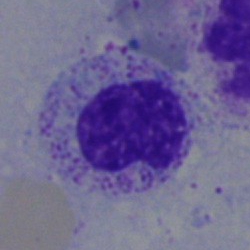The cell shown is a metamyelocyte.